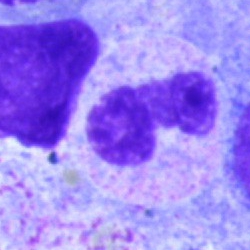
Specimen: bone marrow smear.
Cell: band-form neutrophil.
Lineage: myeloid.